Bone marrow aspirate smear — 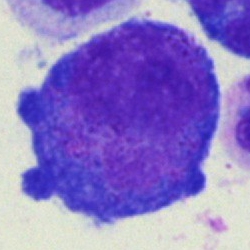Promyelocyte.